Bone marrow smear · 250 by 250 pixels:
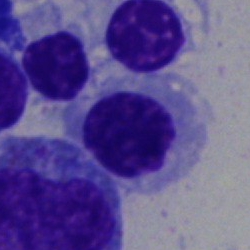Showing a nucleated red blood cell.